Bone marrow aspirate smear · 250×250:
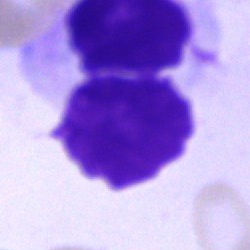Morphology consistent with an artifact.